Cell of interest centered in the field. Bone marrow smear
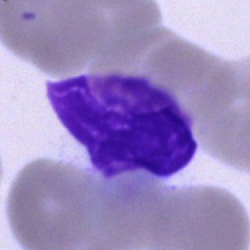

Q: What is shown here?
A: It is an unidentifiable cell.